Bone marrow aspirate smear. Cropped around one cell.
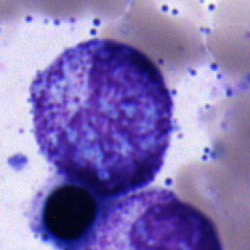 Q: What is shown here?
A: Myelocyte.